Peripheral blood smear — 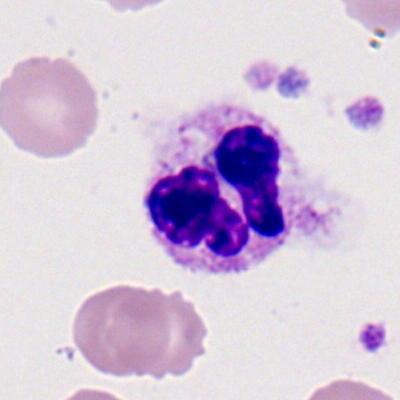
Q: Which cell type is shown here?
A: A segmented neutrophil.